250×250 · brightfield, 40× oil-immersion objective · bone marrow smear — 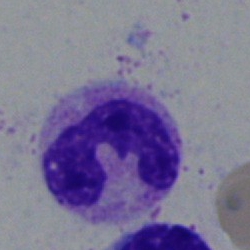
Specimen: bone marrow aspirate smear.
Cell type: segmented neutrophil.
Lineage: myeloid.